MGG-stained; bone marrow aspirate smear; brightfield microscopy, 40× oil immersion.
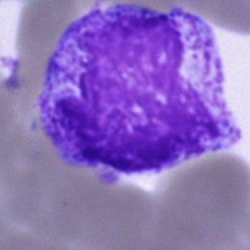
Specimen: bone marrow smear.
Cell: myelocyte.